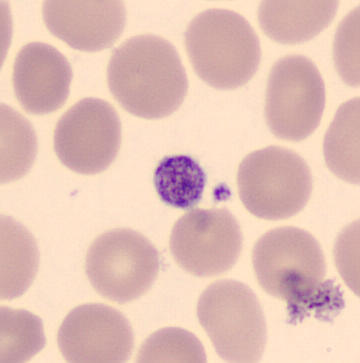The classification is thrombocyte.